May-Grünwald-Giemsa/Pappenheim stain · bone marrow aspirate smear · 40× objective, oil immersion.
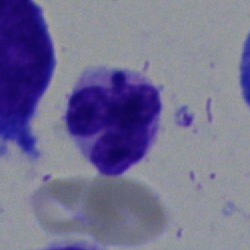
Specimen: bone marrow aspirate smear.
Morphological class: segmented neutrophil.
Lineage: myeloid.